Bone marrow aspirate smear.
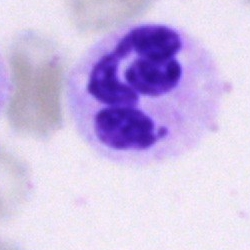
The classification is segmented neutrophil.